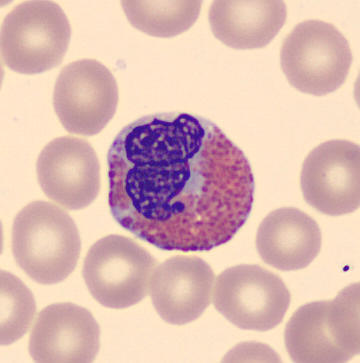
Image: Peripheral blood smear. MGG-stained. Eosinophil.